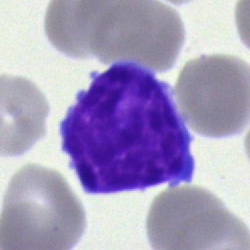The cell is blast.